Bone marrow smear:
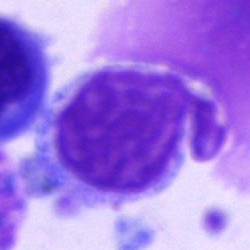

Cell at the center identified as an artifact.